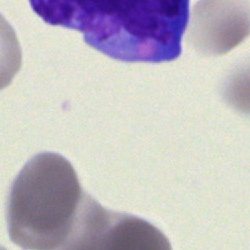
Classification: artefact.